Bone marrow aspirate smear. Field centered on one cell: 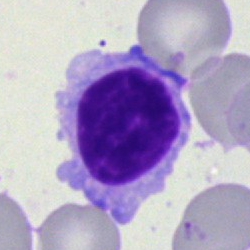

The cell type is lymphocyte.